Bone marrow aspirate smear:
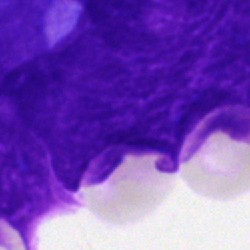Morphological class: artifact.